Bone marrow smear · brightfield microscopy, 40× oil immersion.
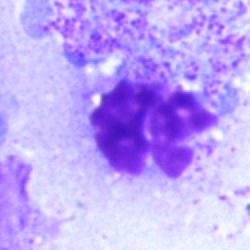An artifact.